Bone marrow aspirate smear · image size 250×250: 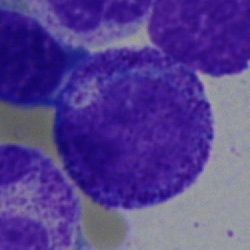

Morphology consistent with a myelocyte.